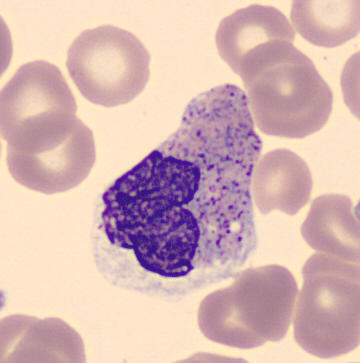Preparation: Peripheral blood film.

Classification — metamyelocyte.